40× oil immersion. Bone marrow aspirate smear. 250 by 250 pixels — 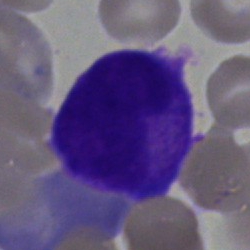
Showing a blast cell.